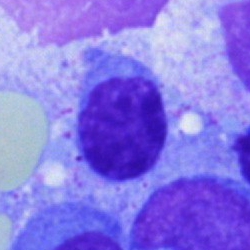 A plasma cell on a bone marrow smear.